Bone marrow aspirate smear
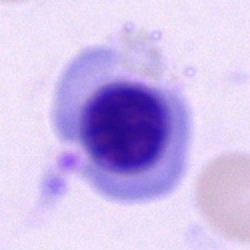

{"cell_type": "nucleated red blood cell", "lineage": "erythroid"}